Single-cell crop. MGG-stained. Bone marrow smear:
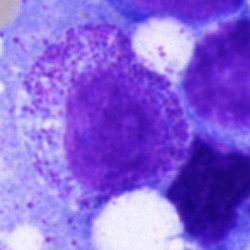 Morphological class — progranulocyte.